Bone marrow aspirate smear.
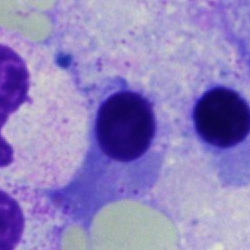
Morphological class — normoblast.